Bone marrow smear; image size 250×250; 40× oil immersion
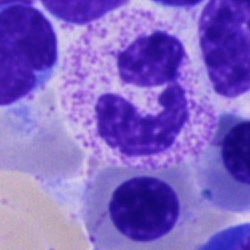
Cell type: polymorphonuclear neutrophil.